Single-cell crop. 40× oil immersion. Bone marrow aspirate smear — 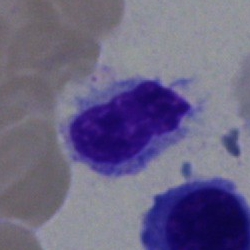
Specimen: bone marrow smear.
Cell: lymphocyte.
Lineage: lymphoid.